Bone marrow smear · cell of interest centered in the field · MGG-stained — 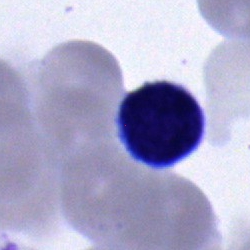 {"cell_type": "lymphocyte", "lineage": "lymphoid"}